Bone marrow smear. Brightfield, 40× oil-immersion objective. Pappenheim-stained: 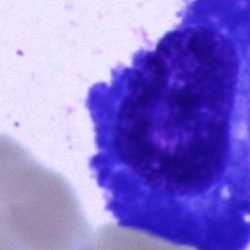Cell type — plasmacyte.